Bone marrow smear:
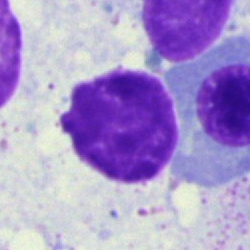Specimen: bone marrow aspirate smear.
Morphological class: artefact.